Bone marrow aspirate smear:
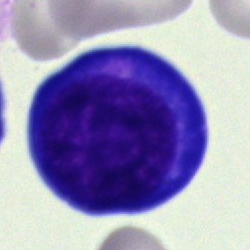
Morphology → proerythroblast.